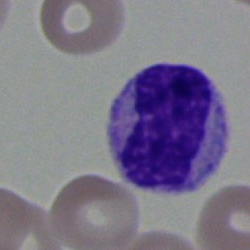
Morphological class = metamyelocyte.